Bone marrow aspirate smear: 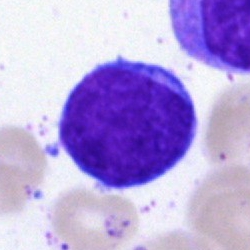

Morphology → lymphocyte.